Bone marrow aspirate smear — 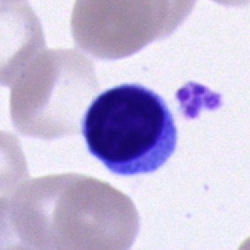
Impression → lymphocyte.